Bone marrow aspirate smear. Brightfield microscopy, 40× oil immersion. Cell of interest centered in the field: 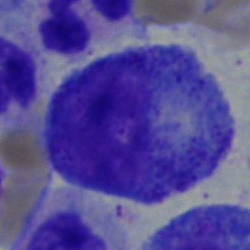
Q: What cell is this?
A: This is a progranulocyte.